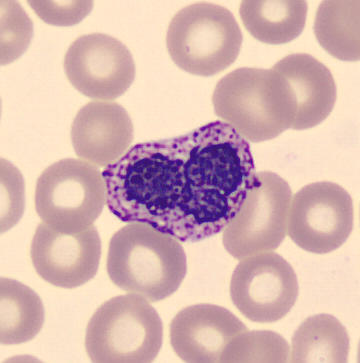

Basophilic granulocyte.